Bone marrow aspirate smear.
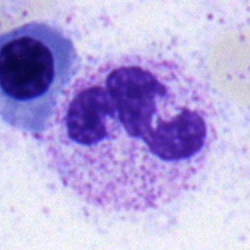This is a neutrophil (segmented).